Bone marrow aspirate smear.
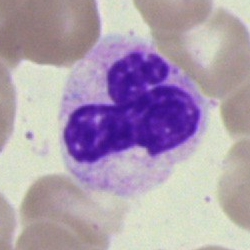
The cell shown is a segmented neutrophil.